Bone marrow aspirate smear. May-Grünwald-Giemsa/Pappenheim stain: 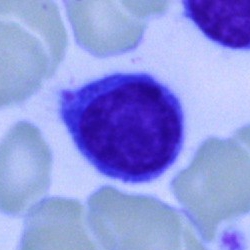 Morphology consistent with a lymphocyte.